Bone marrow aspirate smear. Pappenheim-stained: 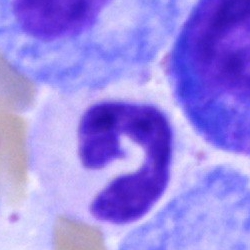

Morphology — stab cell.